Cropped around one cell; bone marrow aspirate smear: 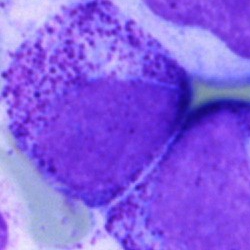Morphology consistent with a myelocyte.